40× objective, oil immersion. Bone marrow aspirate smear. MGG-stained.
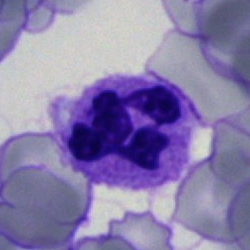Neutrophil (segmented).